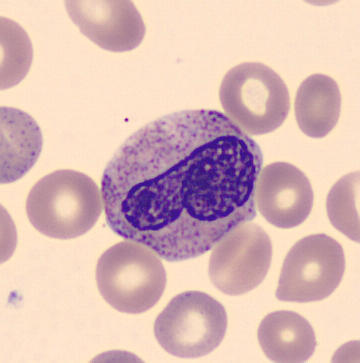

Acquisition: Image size 360×363. Peripheral blood film. Automated cell imaging (CellaVision DM96).
Cell type: metamyelocyte.